Bone marrow smear.
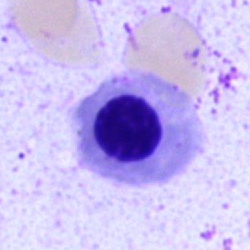Cell type: nucleated red cell.